Peripheral blood film · 400×400 — 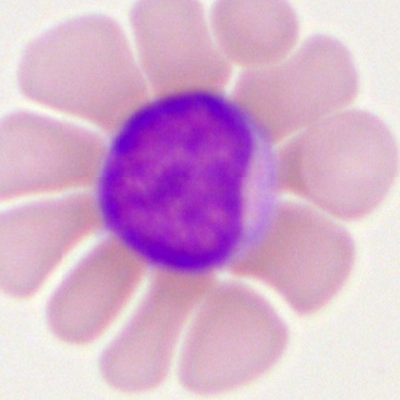
Specimen: peripheral blood film.
Classification: myeloblast.
Lineage: myeloid.